Bone marrow smear: 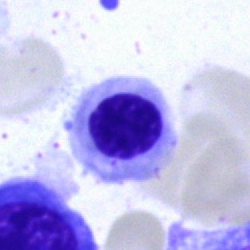
The cell shown is a normoblast.